Peripheral blood smear — 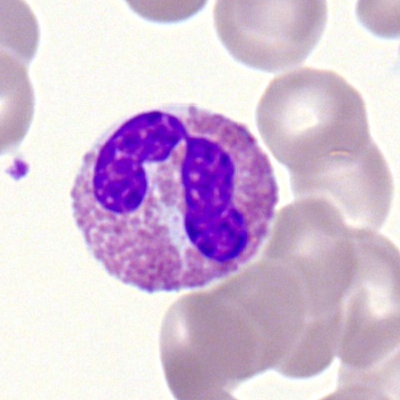Morphology consistent with an eosinophilic granulocyte.